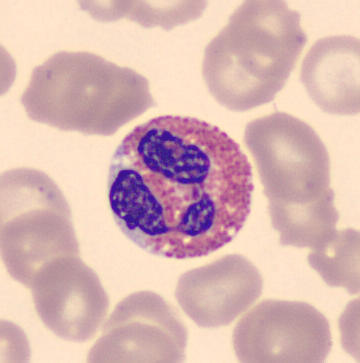Preparation: Peripheral blood film. Cell of interest centered in the field.

The cell type is eosinophilic granulocyte.